Bone marrow aspirate smear. Brightfield microscopy, 40× oil immersion:
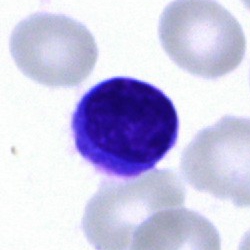

The cell shown is a lymphocyte.